MGG-stained. Bone marrow smear. 250 by 250 pixels
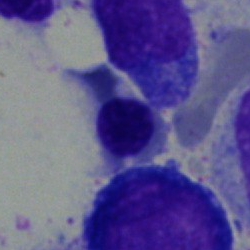The cell is normoblast.